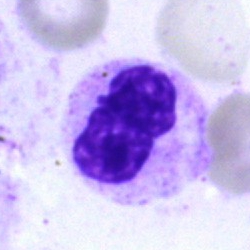 The cell shown is a band neutrophil.